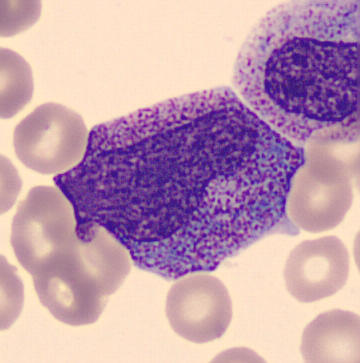

Imaged on a CellaVision DM96 analyser; peripheral blood film.

Q: Identify the cell.
A: A progranulocyte.